Peripheral blood film — 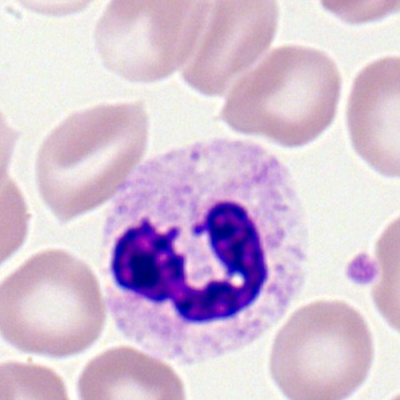
Classification: neutrophil (segmented).